Bone marrow aspirate smear: 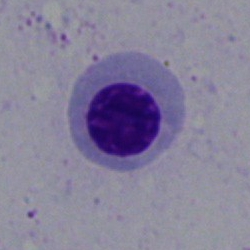Q: What is the morphological classification of this cell?
A: It is a nucleated red cell.